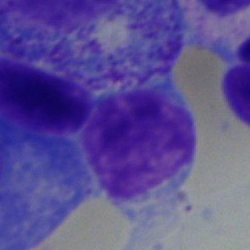
Cell type: lymphocyte.